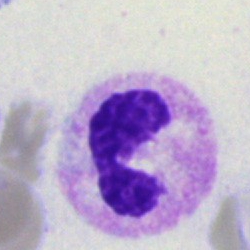
{"cell_type": "neutrophil (segmented)", "lineage": "myeloid"}